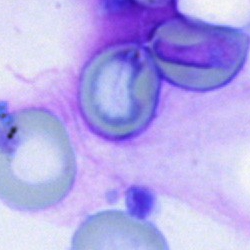 Impression — artefact.